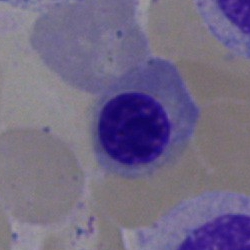

This is a normoblast.